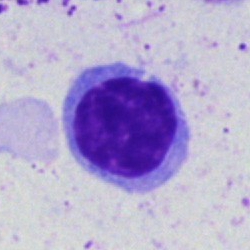{"cell_type": "lymphocyte", "lineage": "lymphoid"}